MGG-stained; brightfield, 40× oil-immersion objective; bone marrow smear:
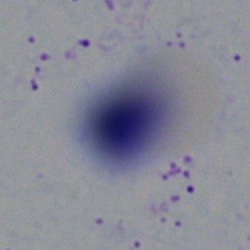

This is an artefact.